Bone marrow aspirate smear — 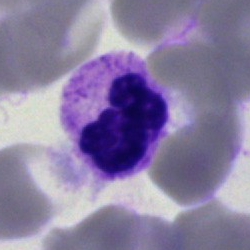

Morphology — polymorphonuclear neutrophil.